Bone marrow aspirate smear.
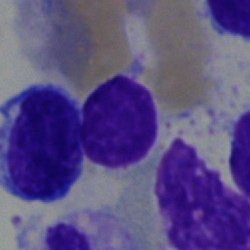

This is a lymphocyte.